Bone marrow smear. May-Grünwald-Giemsa stain
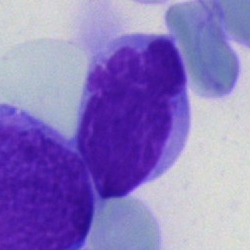

Impression → blast.